Peripheral blood smear; brightfield, 100× oil-immersion objective — 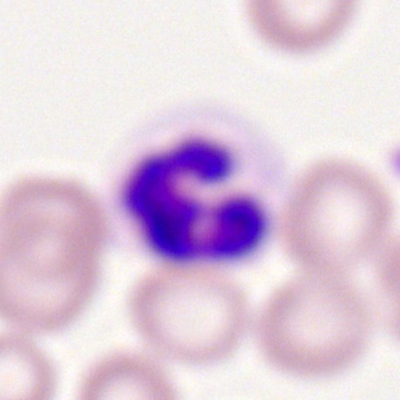

Classification: neutrophil (segmented).